Peripheral blood film.
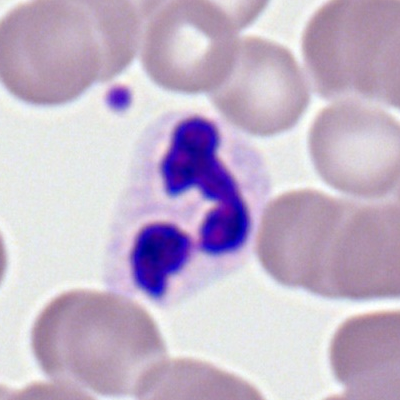Q: What is the morphological classification of this cell?
A: A segmented neutrophil.